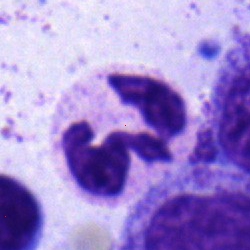

Q: What is shown here?
A: It is a neutrophil (segmented).